May-Grünwald-Giemsa/Pappenheim stain · bone marrow aspirate smear · 250×250: 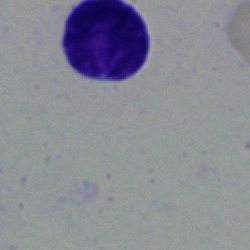This is a lymphocyte.